Cropped around one cell. Bone marrow smear:
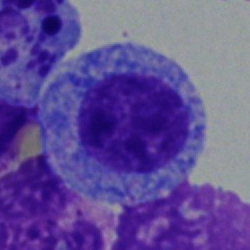
The cell shown is a progranulocyte.